Bone marrow aspirate smear — 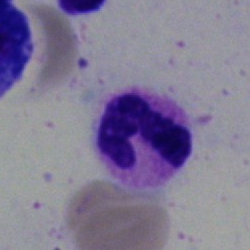Classification — polymorphonuclear neutrophil.